Bone marrow aspirate smear — 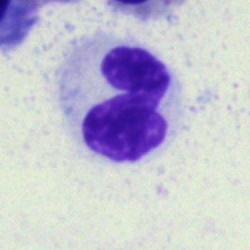
Q: Identify the cell.
A: This is a neutrophil (segmented).